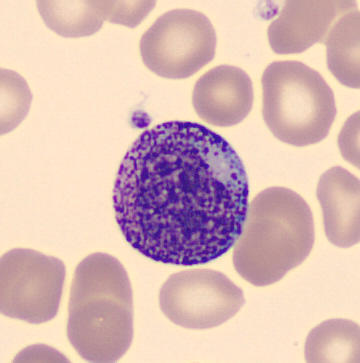

Acquisition: CellaVision DM96. Peripheral blood film.
Identified as a promyelocyte.